Peripheral blood smear:
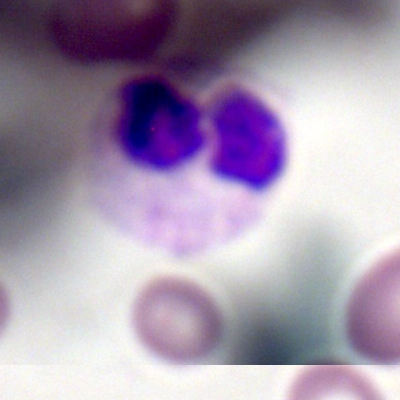 Q: What is the morphological classification of this cell?
A: Segmented neutrophil.